Bone marrow smear: 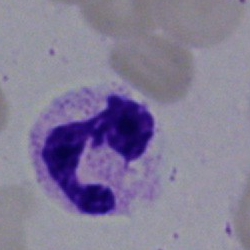{"cell_type": "segmented neutrophil", "lineage": "myeloid"}